Bone marrow smear:
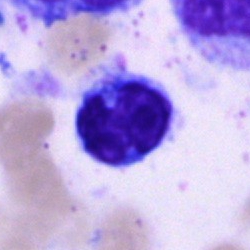
{"cell_type": "lymphocyte", "lineage": "lymphoid"}